Peripheral blood smear
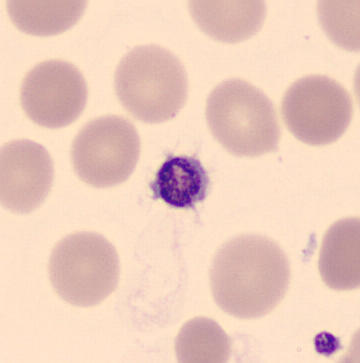
Q: What is shown here?
A: This is a platelet.